250 by 250 pixels. Bone marrow aspirate smear
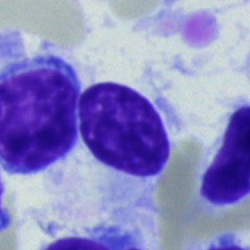

Q: What cell is this?
A: A lymphocyte.